Bone marrow aspirate smear.
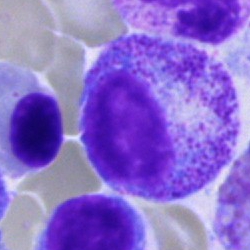
Cell = progranulocyte.